Bone marrow aspirate smear
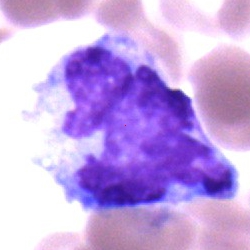

Cell at the center identified as a monocyte.